Bone marrow aspirate smear:
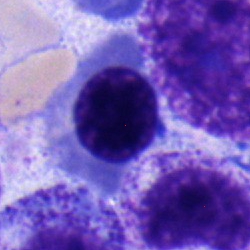 Q: What is the morphological classification of this cell?
A: This is a nucleated red cell.